Bone marrow aspirate smear.
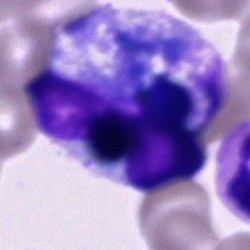

Specimen: bone marrow aspirate smear.
Cell: artefact.